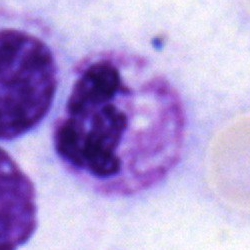 Bone marrow aspirate smear, cell at the center — segmented neutrophil.